Cropped around one cell; bone marrow smear; brightfield, 40× oil-immersion objective:
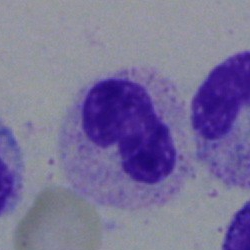 Specimen: bone marrow smear.
Cell: band-form neutrophil.